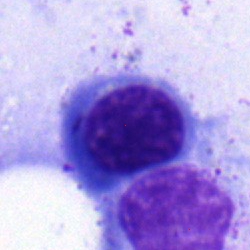
Showing a normoblast.